Bone marrow smear — 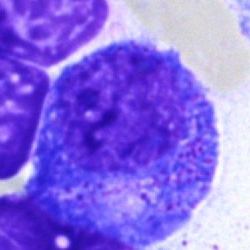 Morphology consistent with a promyelocyte.